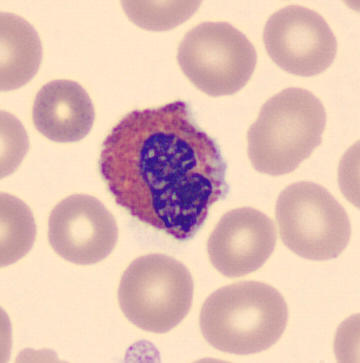Morphology → eosinophil. Acquisition: Peripheral blood smear.